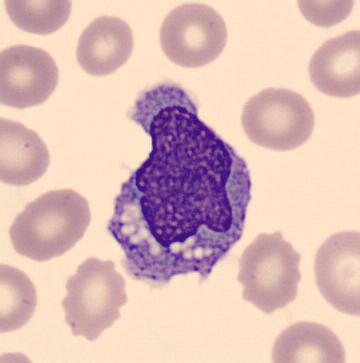 Showing a monocyte.

Preparation: Image size 360×363 · peripheral blood smear.